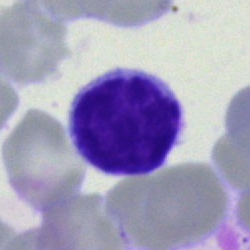Single-cell crop from a bone marrow smear: lymphocyte.